Bone marrow smear.
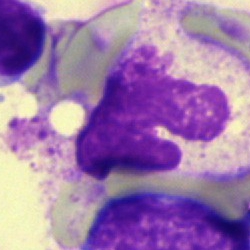 Impression — artifact.